Bone marrow smear.
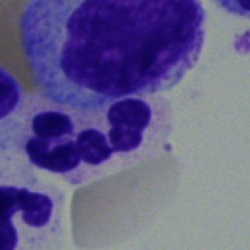Morphological class: neutrophil (segmented).